400×400; peripheral blood film
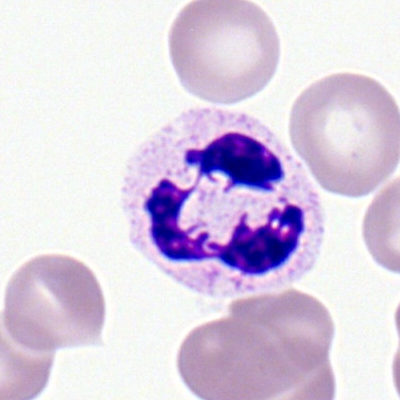This is a polymorphonuclear neutrophil.